Bone marrow aspirate smear
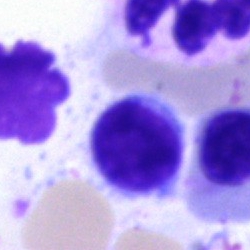 Cell — lymphocyte.